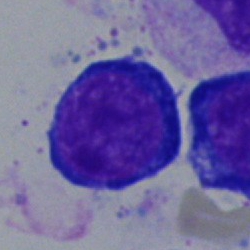

Q: What is shown here?
A: This is a proerythroblast.